Bone marrow smear.
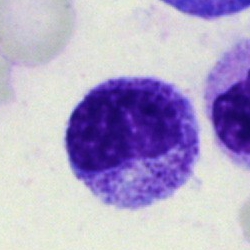 Q: What is the morphological classification of this cell?
A: Metamyelocyte.